Cropped around one cell. Bone marrow aspirate smear
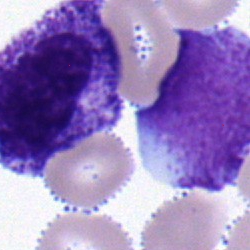

The cell shown is a blast.